40× objective, oil immersion · 250×250 · bone marrow aspirate smear — 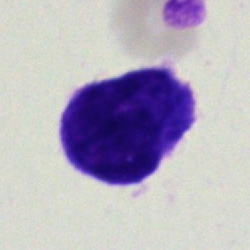

Q: What is shown here?
A: This is a blast.